M8 digital microscope (Precipoint), 100× oil immersion · Romanowsky-type stain · peripheral blood smear.
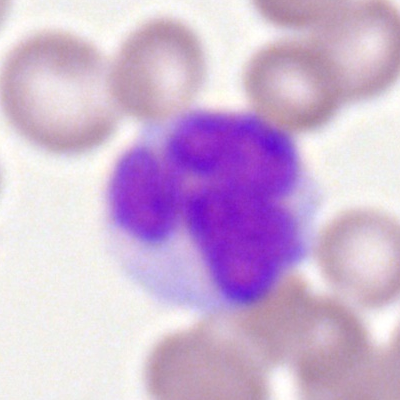

Morphology consistent with a monocyte.